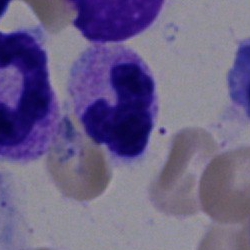

The cell shown is a neutrophil (segmented).